Bone marrow smear · 250×250 px
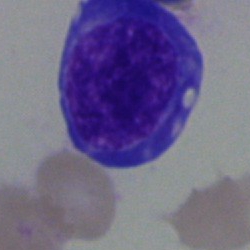
A nucleated red cell.